Bone marrow aspirate smear. May-Grünwald-Giemsa/Pappenheim stain
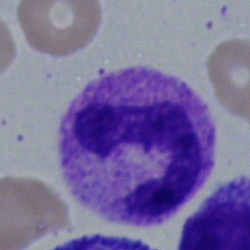The cell shown is a neutrophil (band).